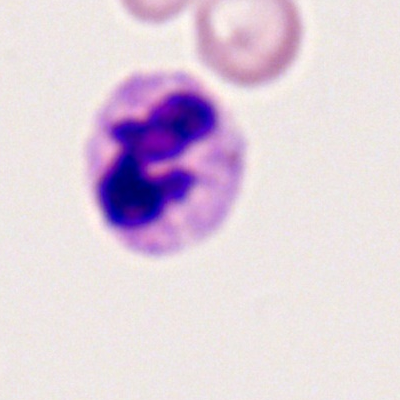

Q: What type of cell is this?
A: Neutrophil (segmented).